250×250 px; bone marrow aspirate smear; 40× oil immersion.
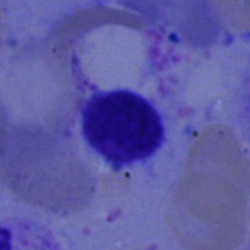
The cell shown is a lymphocyte.